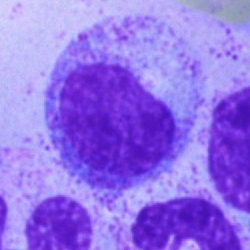 The cell type is myelocyte.